Bone marrow smear · 250×250 · cell of interest centered in the field
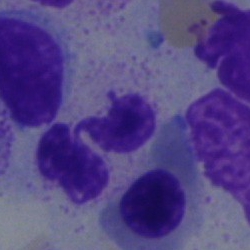 This is a polymorphonuclear neutrophil.